Brightfield, 40× oil-immersion objective. Bone marrow smear: 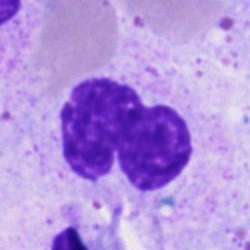

Specimen: bone marrow aspirate smear.
Classification: artifact.